Pappenheim-stained · bone marrow aspirate smear · 40× objective, oil immersion — 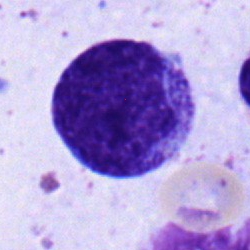
Cell type: myelocyte.